Cell of interest centered in the field. Bone marrow smear — 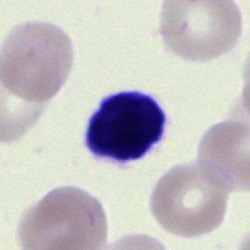
This is a lymphocyte.